Bone marrow smear — 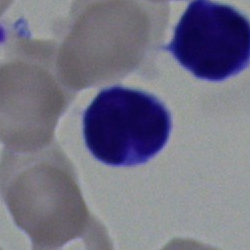The cell type is lymphocyte.